May-Grünwald-Giemsa/Pappenheim stain · cell of interest centered in the field · bone marrow aspirate smear.
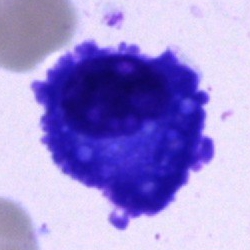
Showing a plasma cell.